Bone marrow smear · single-cell crop:
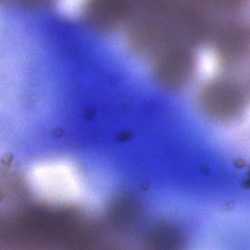Cell — artefact.